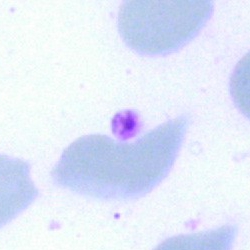
Morphological class: artifact.